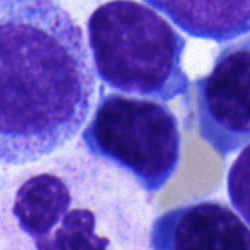
A lymphocyte on a bone marrow smear.